Bone marrow smear.
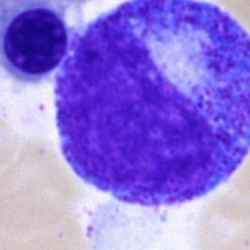
Cell at the center identified as a progranulocyte.